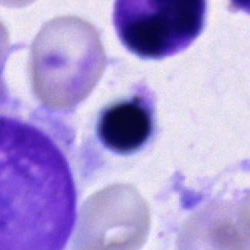 Bone marrow aspirate smear, cell at the center — unidentifiable cell.